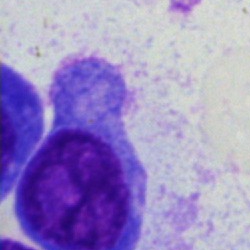 Specimen: bone marrow aspirate smear.
Morphological class: plasmacyte.